250×250 · brightfield, 40× oil-immersion objective · bone marrow aspirate smear — 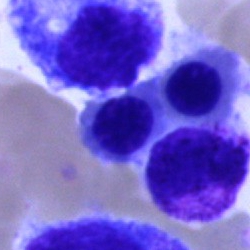

Specimen: bone marrow smear.
Cell type: nucleated red cell.